Bone marrow aspirate smear. Pappenheim-stained — 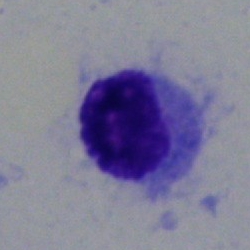Impression — hairy cell.